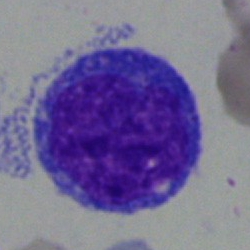
The cell type is blast cell.